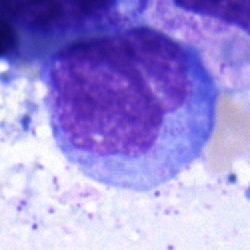 Bone marrow smear showing a blast.